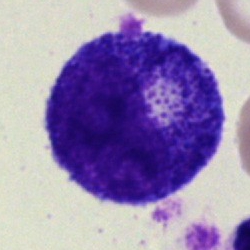Specimen: bone marrow smear.
Cell: promyelocyte.